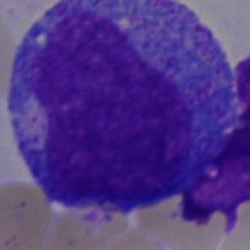
Morphology — promyelocyte.